Bone marrow aspirate smear:
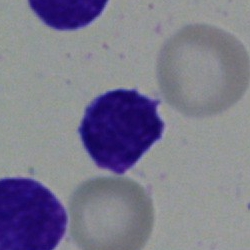Q: Identify the cell.
A: Lymphocyte.